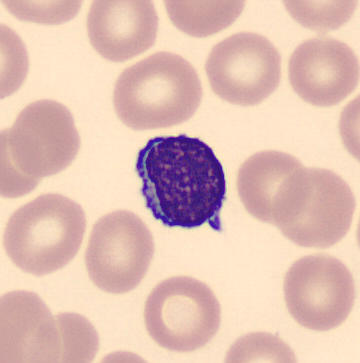
Image: Peripheral blood smear; CellaVision DM96 digital cell image.

Cell at the center identified as a lymphocyte.